Bone marrow aspirate smear — 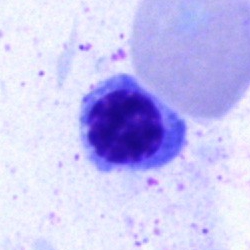Q: What is the morphological classification of this cell?
A: This is a nucleated red cell.